Cell of interest centered in the field; bone marrow smear; 250×250 px: 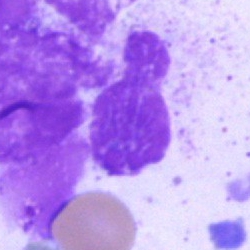
Q: What is shown here?
A: An artifact.